Bone marrow aspirate smear: 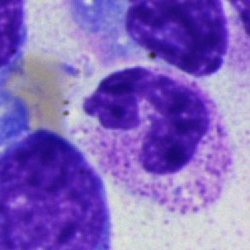

Stab cell.